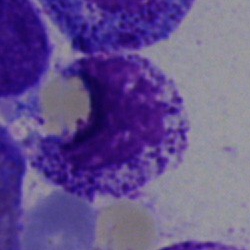
Myelocyte.